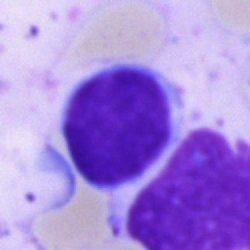Morphological class: blast cell.